May-Grünwald-Giemsa stain; 40× oil immersion; bone marrow smear.
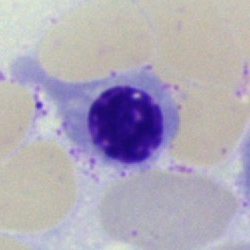 The cell shown is a normoblast.